Bone marrow smear
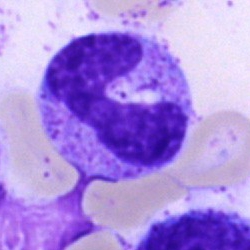

This is a neutrophil (band).